Brightfield, 40× oil-immersion objective; bone marrow aspirate smear
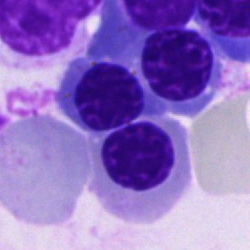 Cell at the center identified as a normoblast.